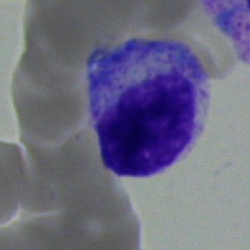
Bone marrow smear showing a myelocyte.